May-Grünwald-Giemsa stain. Bone marrow smear — 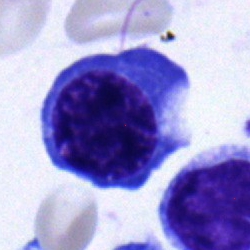

Cell at the center identified as an erythroblast.